Bone marrow aspirate smear; May-Grünwald-Giemsa stain.
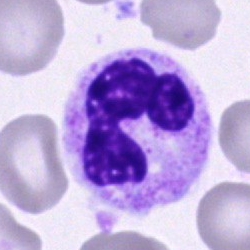The classification is segmented neutrophil.